Bone marrow smear
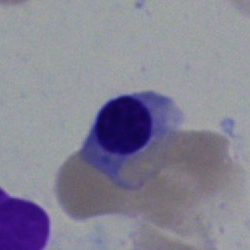 A nucleated red cell.